Field centered on one cell; bone marrow aspirate smear: 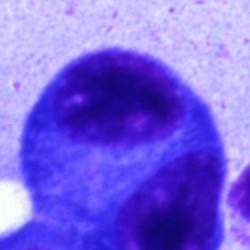Cell at the center identified as a plasmacyte.